Bone marrow smear. Pappenheim-stained. Cell of interest centered in the field
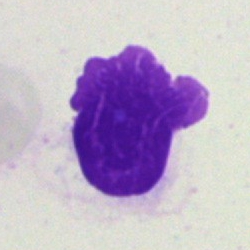
Q: What is shown here?
A: It is an artifact.